Brightfield microscopy, 40× oil immersion; bone marrow smear; 250×250: 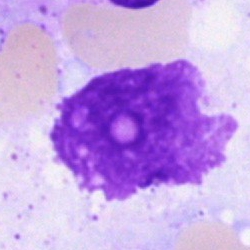
The cell shown is an artifact.